Bone marrow aspirate smear — 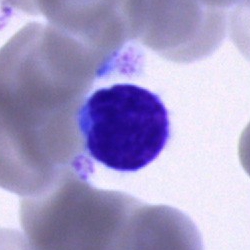

Cell type = lymphocyte.